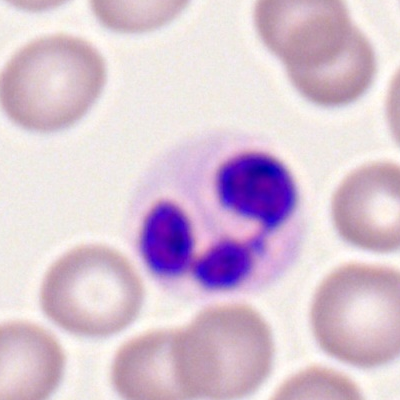Polymorphonuclear neutrophil.